Bone marrow aspirate smear: 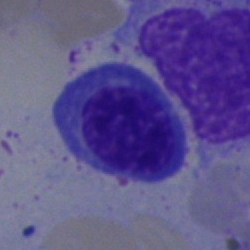

Morphology consistent with a nucleated red blood cell.